Bone marrow aspirate smear.
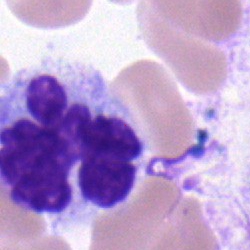Morphology — monocyte.